40× oil immersion; bone marrow smear: 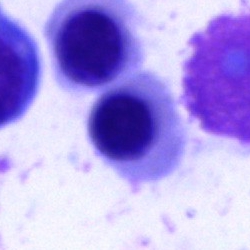
Specimen: bone marrow smear.
Cell: nucleated red blood cell.